Bone marrow aspirate smear; Pappenheim-stained; single-cell crop: 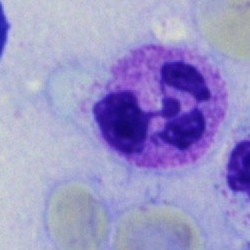

Morphological class = segmented neutrophil.